Bone marrow aspirate smear: 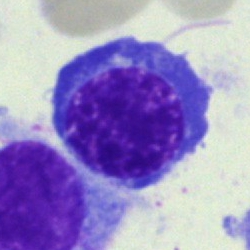
Morphological class — normoblast.